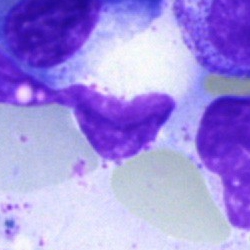

Bone marrow smear showing an artefact.